Bone marrow smear.
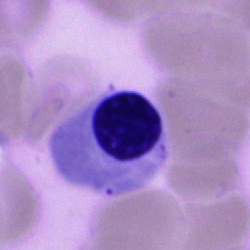 The cell shown is a normoblast.